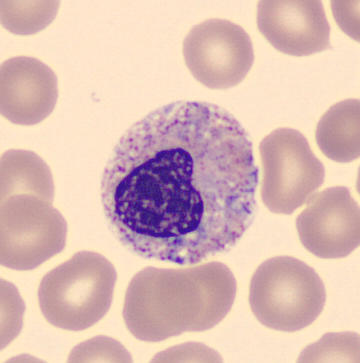

The cell shown is a metamyelocyte.